Bone marrow aspirate smear; image size 250×250; May-Grünwald-Giemsa stain
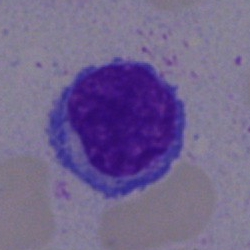

Cell — lymphocyte.